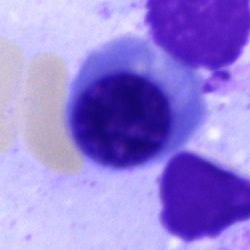 The morphological class is nucleated red blood cell.